Field centered on one cell; 40× oil immersion; bone marrow aspirate smear.
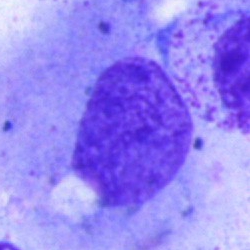

Morphological class: artefact.